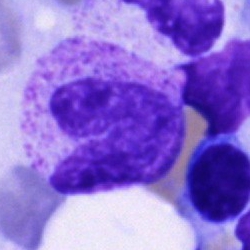

Cell type: band neutrophil.